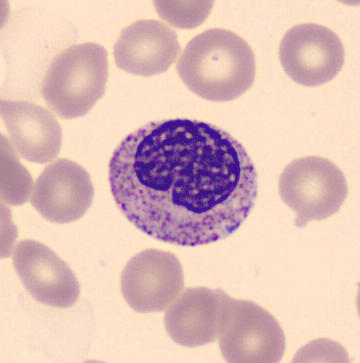 Peripheral blood smear showing a metamyelocyte.